Bone marrow smear
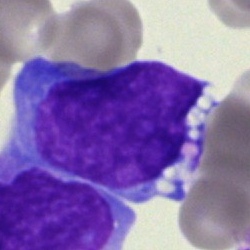

Morphology → blast cell.